Bone marrow smear
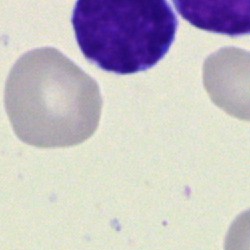Cell type = unidentifiable cell.